Bone marrow aspirate smear; Pappenheim-stained; single-cell crop — 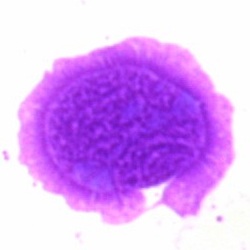
Showing an artefact.